Bone marrow aspirate smear; May-Grünwald-Giemsa stain: 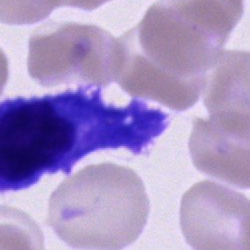The cell type is plasmacyte.